250×250 px; bone marrow aspirate smear:
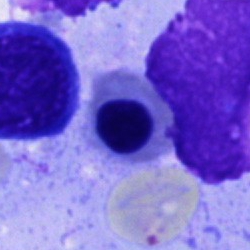{"cell_type": "normoblast", "lineage": "erythroid"}